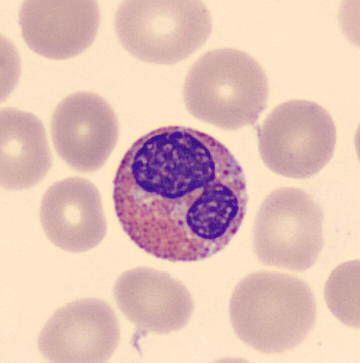
Specimen: peripheral blood film.
Classification: eosinophilic granulocyte.
Lineage: myeloid.